Bone marrow smear; MGG-stained; 250 by 250 pixels: 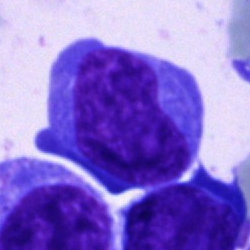 Cell type: blast cell.